Bone marrow smear: 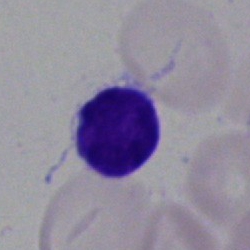Morphology consistent with a lymphocyte.